250×250 · bone marrow smear: 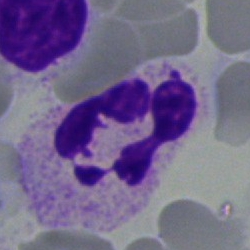 Impression → polymorphonuclear neutrophil.